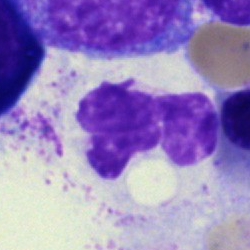 Cell type — segmented neutrophil.